Bone marrow smear: 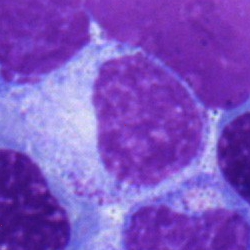
{"cell_type": "myelocyte"}